Bone marrow smear; image size 250×250.
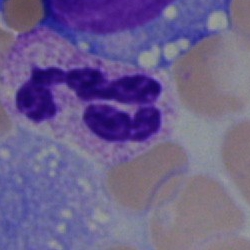 Morphology → polymorphonuclear neutrophil.